Bone marrow aspirate smear
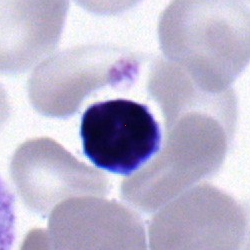 Cell type — lymphocyte.